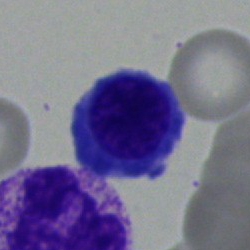
Classification: normoblast.